Bone marrow smear · brightfield, 40× oil-immersion objective: 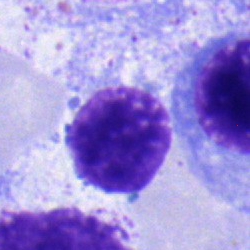

Showing an erythroblast.